Bone marrow aspirate smear.
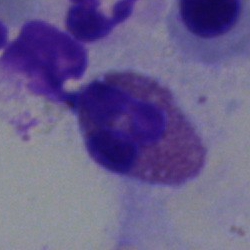Morphology → eosinophil.